Bone marrow aspirate smear.
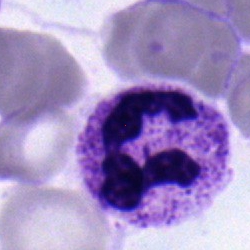

Classification: polymorphonuclear neutrophil.